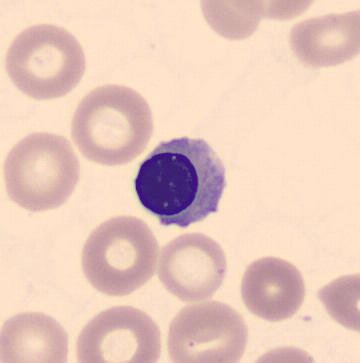
Identified as a nucleated red cell.